Cropped around one cell · bone marrow aspirate smear — 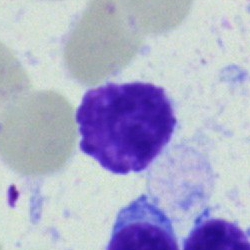

Classification — lymphocyte.